Bone marrow smear · 40× objective, oil immersion: 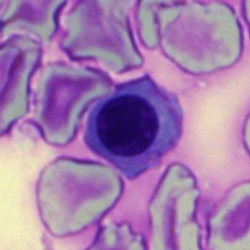 Classification — normoblast.